Bone marrow smear. Field centered on one cell
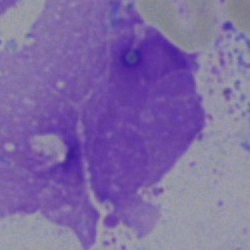 {"cell_type": "artifact"}